Bone marrow aspirate smear:
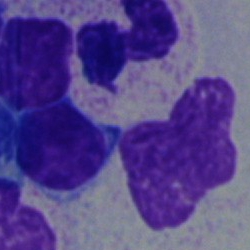
Cell — segmented neutrophil.